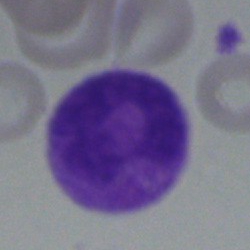
Bone marrow smear showing a myelocyte.